Peripheral blood film.
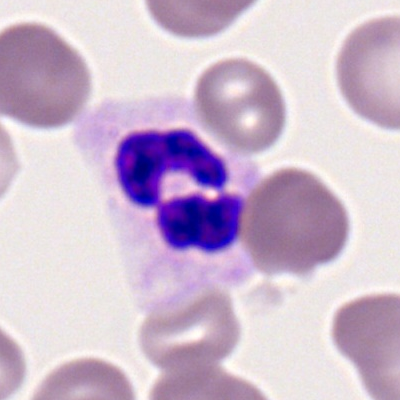 Q: Which cell type is shown here?
A: Polymorphonuclear neutrophil.